Bone marrow aspirate smear: 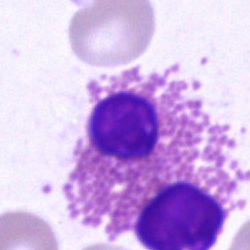Specimen: bone marrow aspirate smear.
Cell: eosinophil.